Bone marrow aspirate smear; single-cell crop
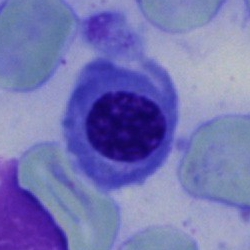
Specimen: bone marrow smear.
Classification: normoblast.
Lineage: erythroid.